MGG-stained. 40× oil immersion. Bone marrow smear
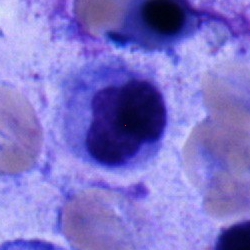
Cell at the center identified as a monocyte.